Bone marrow smear:
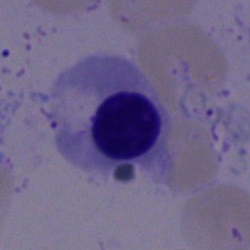

Cell type: nucleated red cell.